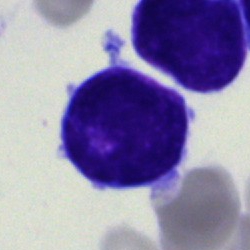
Impression — blast cell.